Bone marrow aspirate smear. 250×250 px: 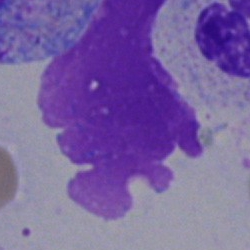

Morphology → artifact.